Bone marrow aspirate smear:
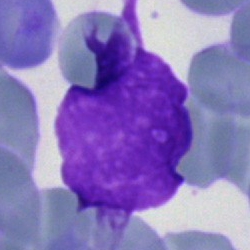 Q: What is shown here?
A: Artefact.